Bone marrow smear — 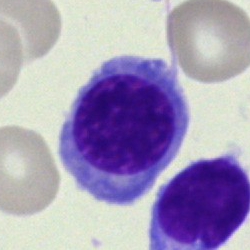 Q: What is the morphological classification of this cell?
A: Nucleated red blood cell.